Bone marrow aspirate smear. 40× objective, oil immersion.
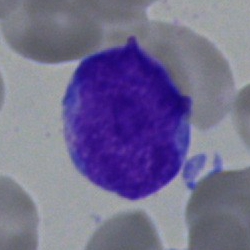

Morphology consistent with a blast.